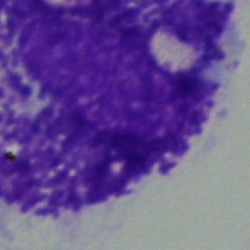Q: Identify the cell.
A: An other cell type.